Bone marrow aspirate smear: 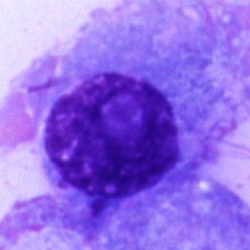

Plasmacyte.